Bone marrow aspirate smear; May-Grünwald-Giemsa stain.
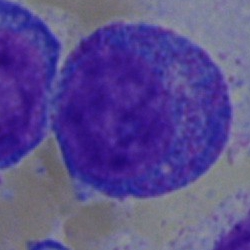
Cell type: promyelocyte.